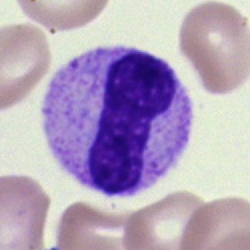
The morphological class is neutrophil (band).